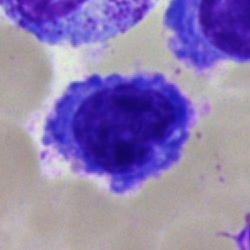 Q: What is the morphological classification of this cell?
A: A plasma cell.